Bone marrow smear · single-cell crop: 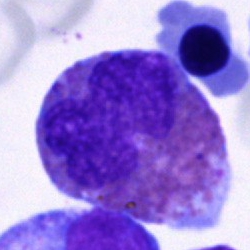
The cell shown is an eosinophil.